Bone marrow smear; May-Grünwald-Giemsa stain — 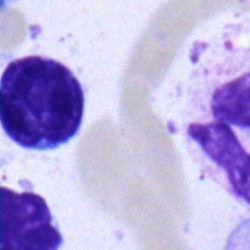 Q: What type of cell is this?
A: A lymphocyte.